250×250 px. Bone marrow aspirate smear. Single-cell crop.
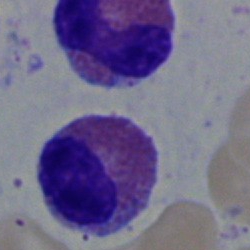 Specimen: bone marrow smear.
Morphological class: eosinophil.
Lineage: myeloid.